Bone marrow smear — 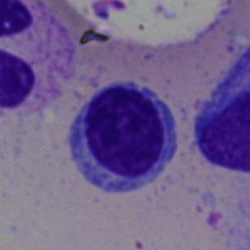Specimen: bone marrow aspirate smear.
Classification: lymphocyte.
Lineage: lymphoid.